Bone marrow aspirate smear — 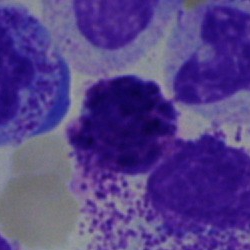 Basophilic granulocyte.